Bone marrow aspirate smear — 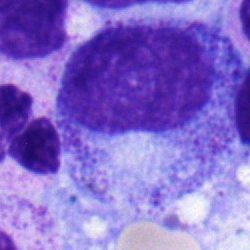 Impression → promyelocyte.